250 by 250 pixels. Bone marrow aspirate smear. 40× objective, oil immersion.
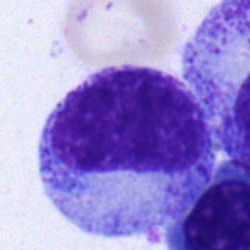The cell shown is a myelocyte.